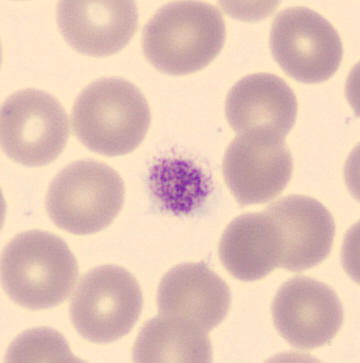
Platelet (thrombocyte). Acquisition: CellaVision DM96. Peripheral blood smear.